Bone marrow smear; cropped around one cell:
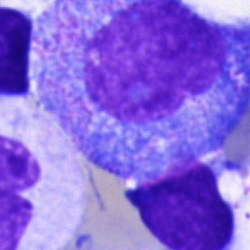A promyelocyte.